Peripheral blood film.
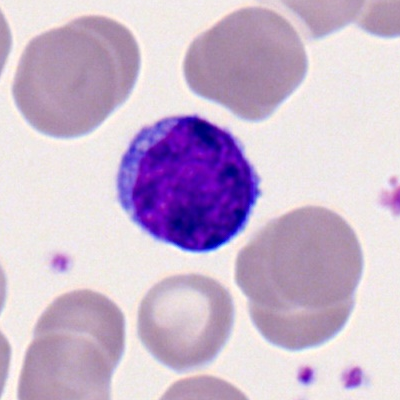

Cell = lymphocyte.